Peripheral blood smear
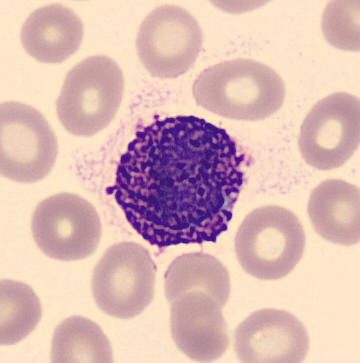Identified as a basophil.